Bone marrow smear:
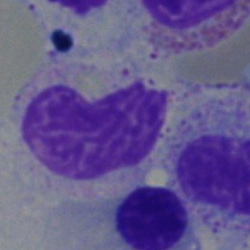
Specimen: bone marrow aspirate smear.
Morphological class: metamyelocyte.
Lineage: myeloid.